Bone marrow smear:
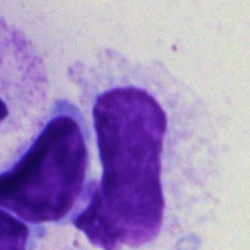

Cell — artifact.